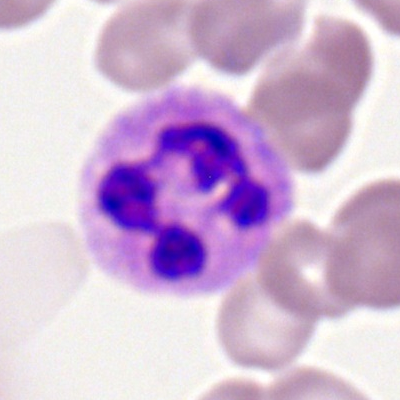Peripheral blood smear showing a neutrophil (segmented).